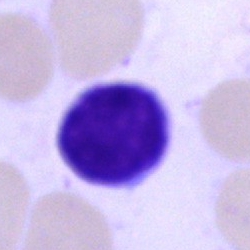

Single-cell crop from a bone marrow smear: lymphocyte.